Bone marrow smear: 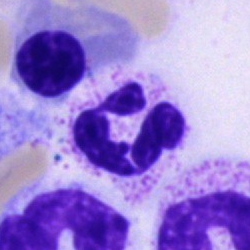
Q: What cell is this?
A: A neutrophil (segmented).